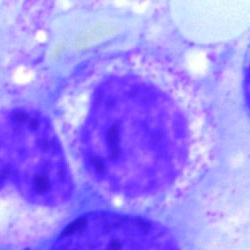 Showing a myelocyte.